Imaged on a CellaVision DM96 analyser; image size 360×363; peripheral blood smear — 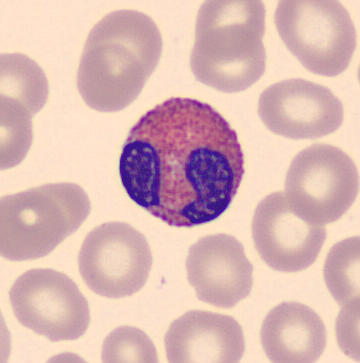Cell type = eosinophilic granulocyte.